MGG-stained. Bone marrow smear. 250×250 px.
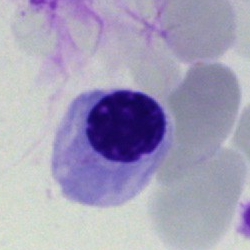Cell type — normoblast.